May-Grünwald-Giemsa/Pappenheim stain. Bone marrow smear. Single-cell crop — 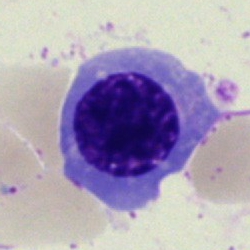 This is an erythroblast.